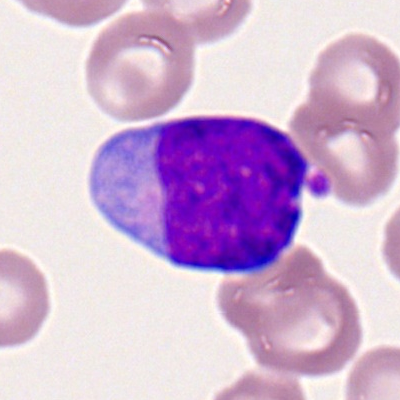 Q: What is the morphological classification of this cell?
A: Myeloblast.